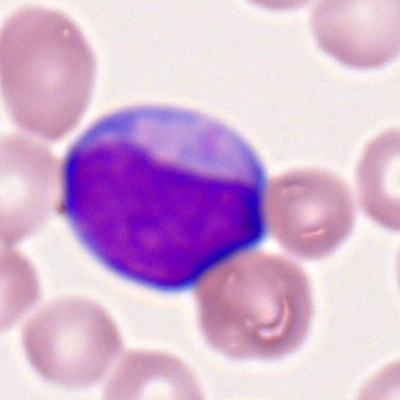 {"cell_type": "myeloid blast", "lineage": "myeloid"}